Image size 250×250 · single-cell crop · bone marrow aspirate smear:
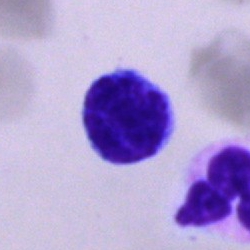 Q: Which cell type is shown here?
A: It is a lymphocyte.